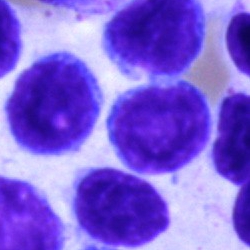

Q: What type of cell is this?
A: It is a lymphocyte.